Bone marrow aspirate smear
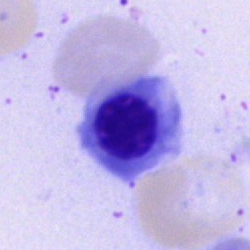

Showing a nucleated red blood cell.